Bone marrow smear; Pappenheim-stained
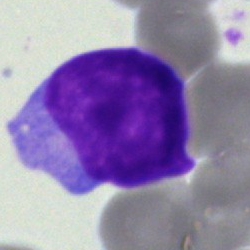 Q: What type of cell is this?
A: It is an other cell type.